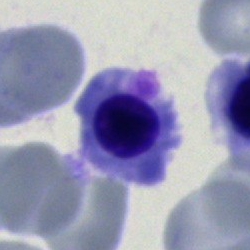

Classification — nucleated red blood cell.